Peripheral blood smear:
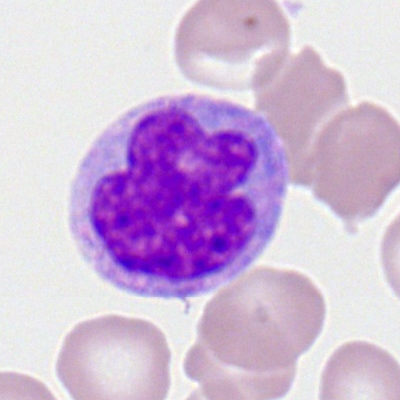Monocyte.